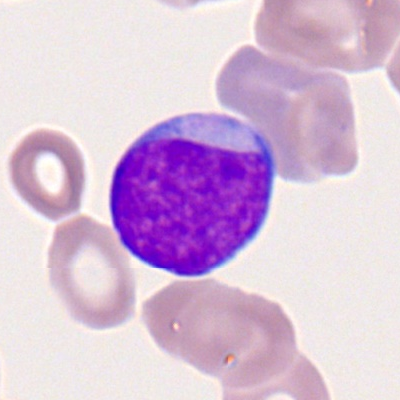
A myeloid blast.